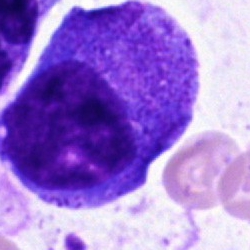

Specimen: bone marrow aspirate smear.
Morphological class: progranulocyte.
Lineage: myeloid.